Bone marrow aspirate smear · 40× oil immersion: 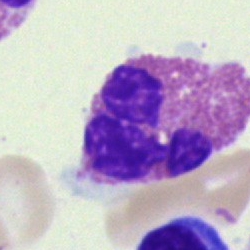Morphology — basophilic granulocyte.